Peripheral blood film
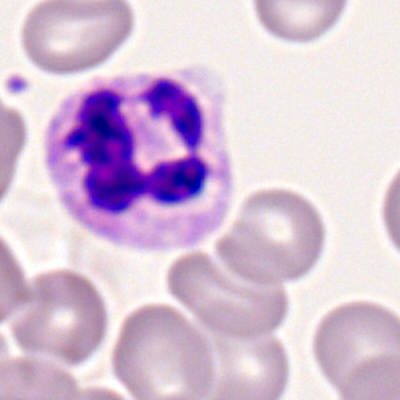 Polymorphonuclear neutrophil.